Image size 250×250; bone marrow aspirate smear.
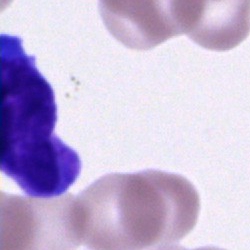
Cell type — unidentifiable cell.